Brightfield microscopy, 40× oil immersion · bone marrow smear.
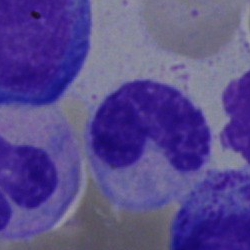

Morphological class = band-form neutrophil.